Cell of interest centered in the field; bone marrow smear.
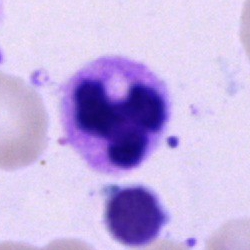 Specimen: bone marrow smear.
Cell: polymorphonuclear neutrophil.
Lineage: myeloid.